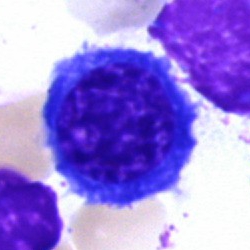

Bone marrow smear showing a nucleated red cell.